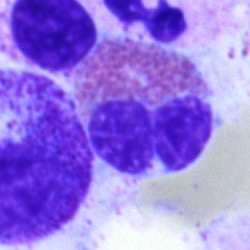Impression → eosinophil.